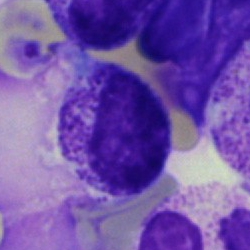Classification = myelocyte.